Single-cell crop · bone marrow smear:
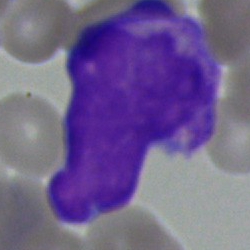Specimen: bone marrow smear.
Morphological class: blast cell.